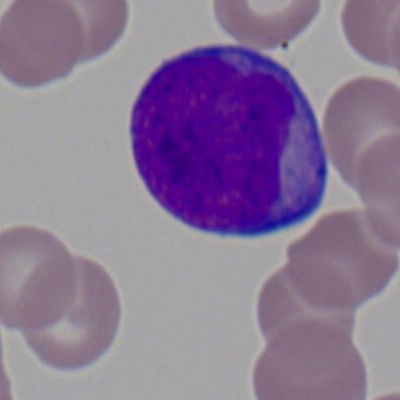

Classification: myeloid blast.